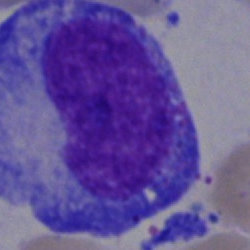 Cell type = progranulocyte.